Bone marrow aspirate smear · MGG-stained · 250×250 px
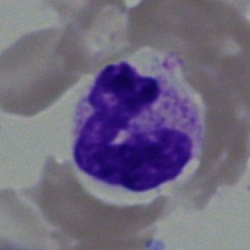
Morphological class: neutrophil (segmented).